Pappenheim-stained · bone marrow smear.
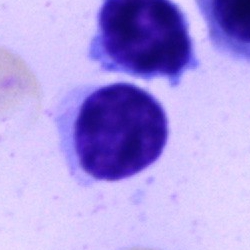Cell at the center identified as a lymphocyte.